Bone marrow smear: 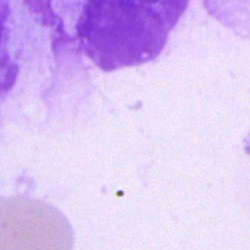 Showing an artifact.